Bone marrow smear:
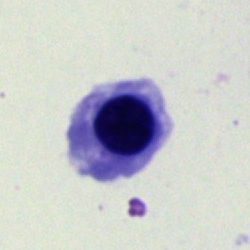Impression — nucleated red cell.